Bone marrow aspirate smear:
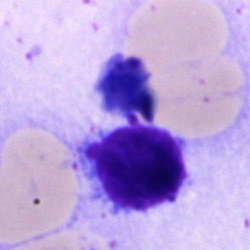

Cell: lymphocyte.